250×250 px; field centered on one cell; bone marrow aspirate smear
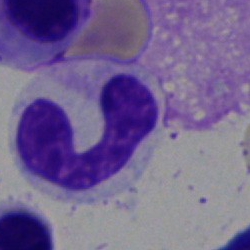
Morphology → polymorphonuclear neutrophil.